250 by 250 pixels. Bone marrow aspirate smear. May-Grünwald-Giemsa stain.
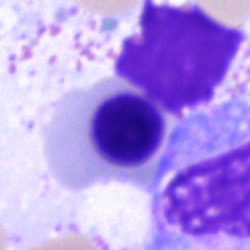
Showing a nucleated red blood cell.